Brightfield microscopy, 40× oil immersion; bone marrow aspirate smear
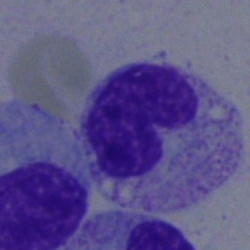
Q: What is shown here?
A: Band-form neutrophil.